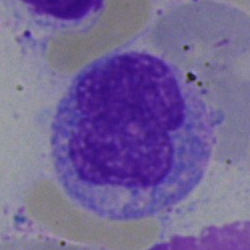 Showing a monocyte.